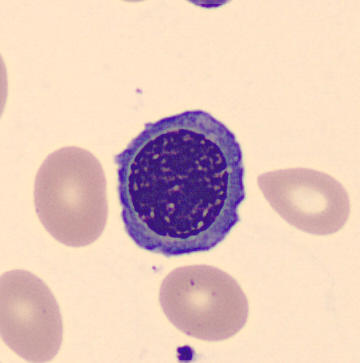This is a nucleated red blood cell.
Acquisition: Peripheral blood smear.